Bone marrow smear; brightfield microscopy, 40× oil immersion:
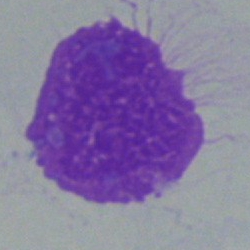
Morphology → artifact.